40× oil immersion · bone marrow smear: 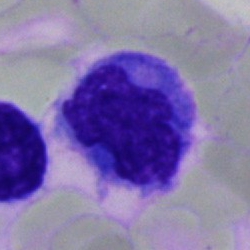 Q: What is shown here?
A: Monocyte.